250×250 px · bone marrow aspirate smear:
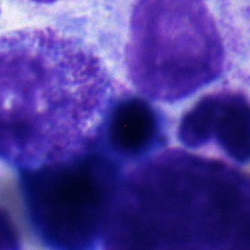Cell type — nucleated red blood cell.